Bone marrow smear — 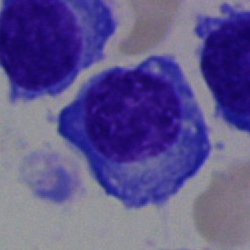
Q: What is the morphological classification of this cell?
A: A plasma cell.